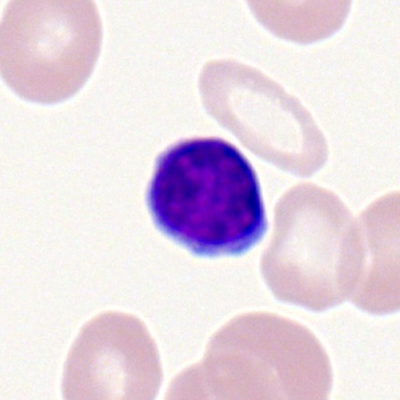 {"cell_type": "lymphocyte", "lineage": "lymphoid"}